Bone marrow smear · image size 250×250.
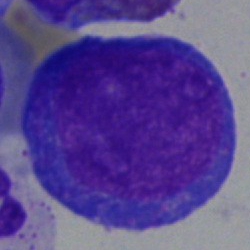

Specimen: bone marrow aspirate smear.
Morphological class: proerythroblast.